Bone marrow smear. May-Grünwald-Giemsa stain — 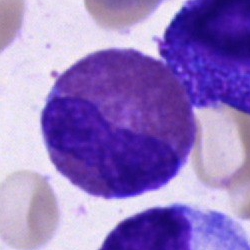The classification is eosinophilic granulocyte.